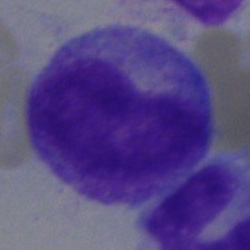
Impression → metamyelocyte.